Bone marrow smear — 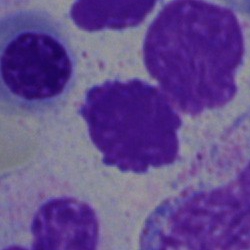

This is an artifact.